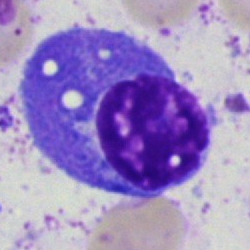
A plasma cell.